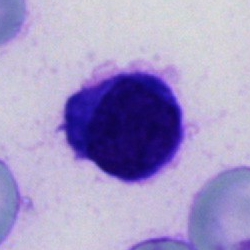 Morphology consistent with an unidentifiable cell.